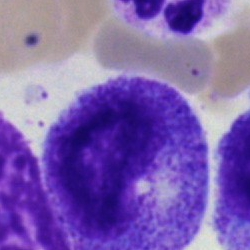 The morphological class is progranulocyte.